Bone marrow aspirate smear; 250 by 250 pixels; brightfield microscopy, 40× oil immersion:
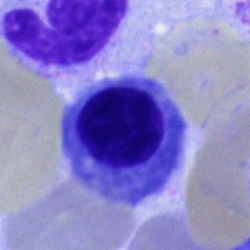 Cell type — erythroblast.